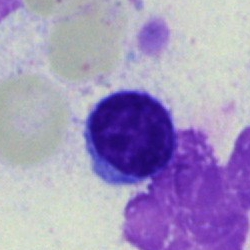

Cell at the center identified as a lymphocyte.